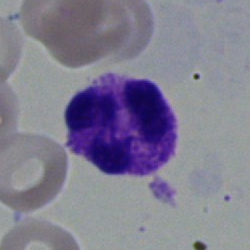
Q: What is the morphological classification of this cell?
A: It is a neutrophil (segmented).